Bone marrow smear.
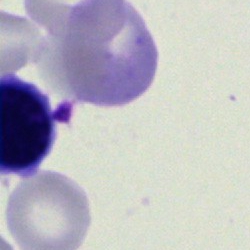
Morphological class — artefact.